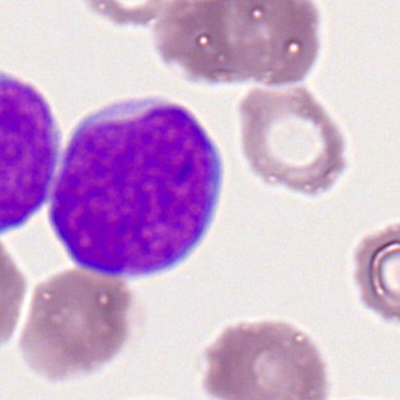

Q: Identify the cell.
A: A myeloblast.